Bone marrow aspirate smear — 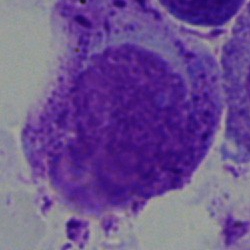 Cell = blast.